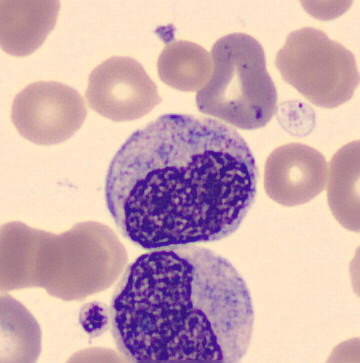

Cell at the center identified as a metamyelocyte.
Peripheral blood smear.